Bone marrow smear · May-Grünwald-Giemsa/Pappenheim stain.
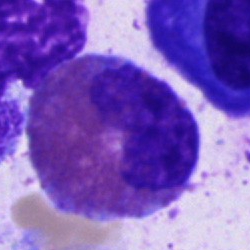Cell: eosinophilic granulocyte.